Bone marrow aspirate smear · 250×250:
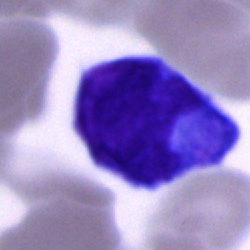 Q: What is shown here?
A: This is a blast cell.